40× oil immersion · 250×250 px · bone marrow smear:
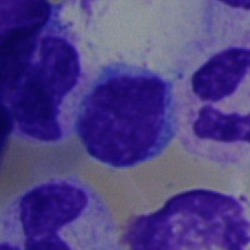Q: What is shown here?
A: This is a lymphocyte.